Bone marrow aspirate smear
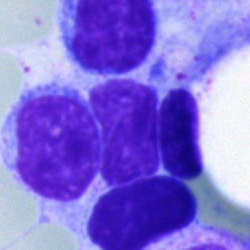 This is a lymphocyte.